40× objective, oil immersion. Single-cell crop. Bone marrow aspirate smear:
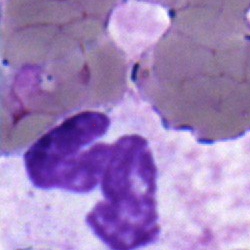

A polymorphonuclear neutrophil.